May-Grünwald-Giemsa stain · bone marrow smear
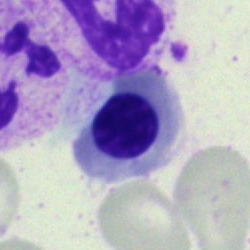
The cell type is nucleated red blood cell.